Pappenheim-stained. Bone marrow smear — 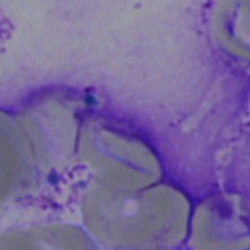Cell type — artifact.